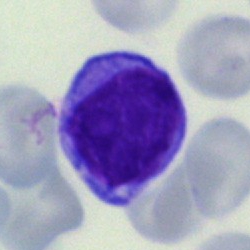Lymphocyte.